250 by 250 pixels; bone marrow smear — 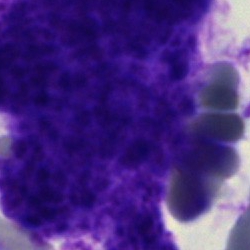 Morphology → artifact.